Cropped around one cell · bone marrow smear.
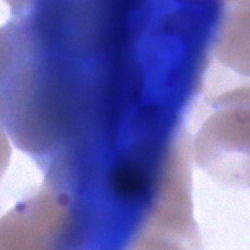 Morphology — artefact.